Bone marrow smear
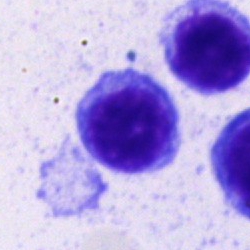

This is a lymphocyte.